Bone marrow smear: 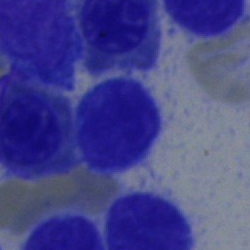 Specimen: bone marrow smear.
Cell type: lymphocyte.
Lineage: lymphoid.